40× oil immersion; bone marrow aspirate smear.
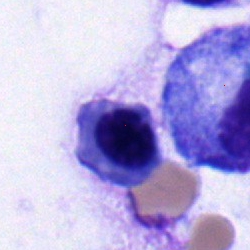 Morphology → erythroblast.